Bone marrow aspirate smear · 250×250:
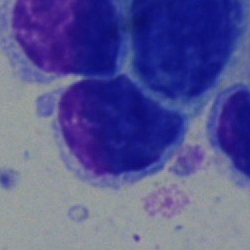 Cell at the center identified as a lymphocyte.